Peripheral blood smear
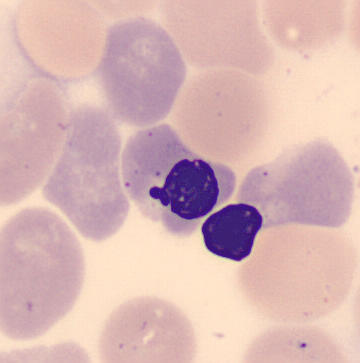Identified as a normoblast.